Cell of interest centered in the field; 400 by 400 pixels; peripheral blood film:
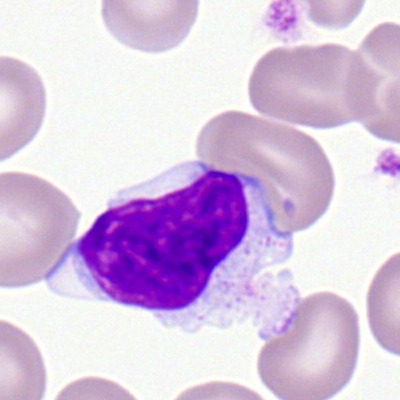

Morphology → lymphocyte.